Bone marrow aspirate smear — 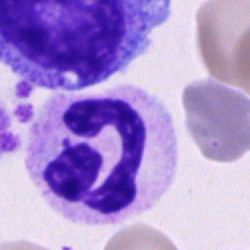

{"cell_type": "neutrophil (segmented)"}